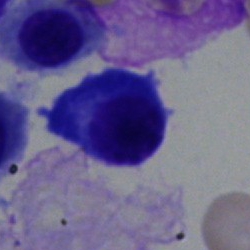
Cell type — plasmacyte.